Field centered on one cell; bone marrow smear — 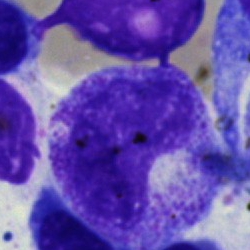
{"cell_type": "metamyelocyte", "lineage": "myeloid"}